Bone marrow smear.
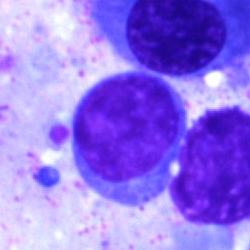
Impression — lymphocyte.